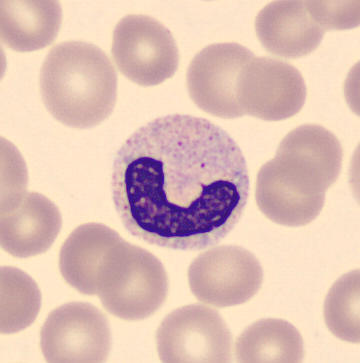 Specimen: peripheral blood smear.
Classification: band-form neutrophil.